Peripheral blood smear. M8 digital microscope (Precipoint), 100× oil immersion
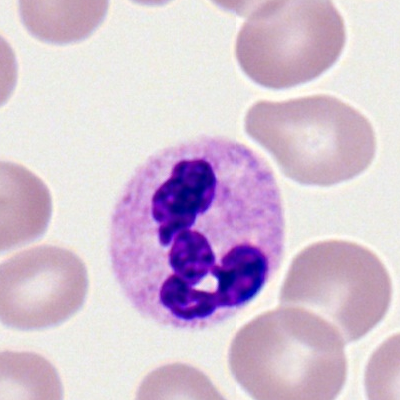Specimen: peripheral blood film.
Cell type: segmented neutrophil.
Lineage: myeloid.